Bone marrow smear:
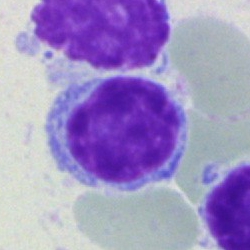Q: What type of cell is this?
A: This is a lymphocyte.